Bone marrow smear.
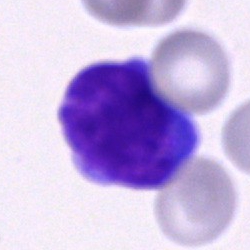
Q: Which cell type is shown here?
A: A blast.